Bone marrow smear. Field centered on one cell. Pappenheim-stained.
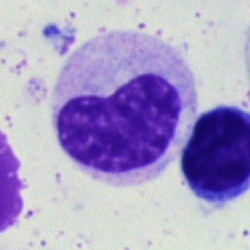 The morphological class is metamyelocyte.